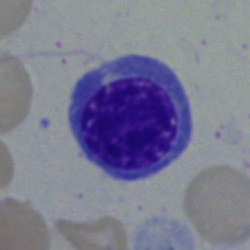Impression — normoblast.